Bone marrow aspirate smear.
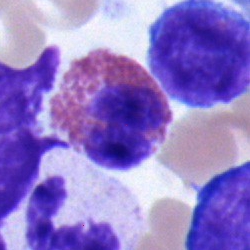

The cell shown is an eosinophil.